Bone marrow smear
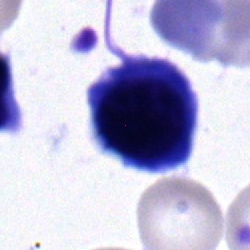

Classification — nucleated red blood cell.